Bone marrow smear
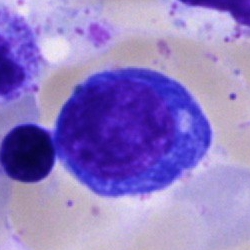 Classification — erythroblast.